Bone marrow aspirate smear
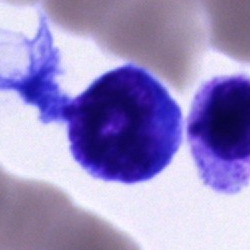 Classification = unidentifiable cell.